Bone marrow aspirate smear. Single-cell crop:
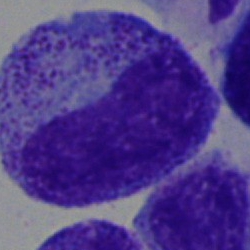

Q: Identify the cell.
A: This is a progranulocyte.